Bone marrow aspirate smear:
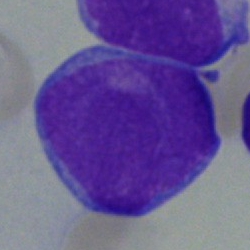
Q: What cell is this?
A: A blast cell.